Bone marrow aspirate smear.
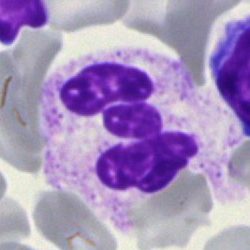 Showing a neutrophil (segmented).